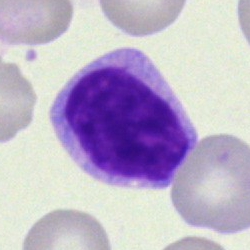
Q: What type of cell is this?
A: A lymphocyte.